Bone marrow smear · 250×250 px: 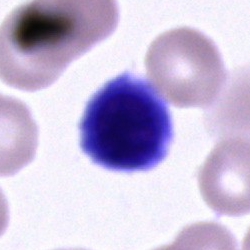 Cell type: nucleated red blood cell.